Field centered on one cell; 250×250 px; bone marrow smear.
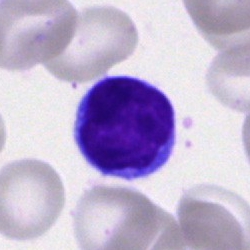Impression — lymphocyte.